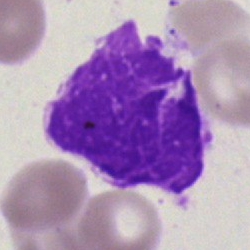Cell type = artifact.